250×250 px · bone marrow smear — 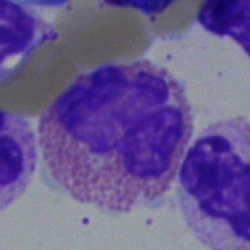

The cell type is eosinophil.